Romanowsky-stained; 100× objective, oil immersion; peripheral blood film
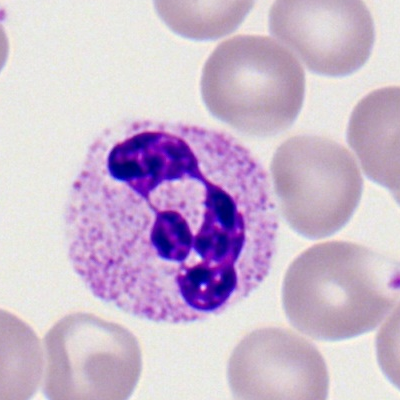

Classification — polymorphonuclear neutrophil.